Peripheral blood film; M8 digital microscope (Precipoint), 100× oil immersion; cropped around one cell — 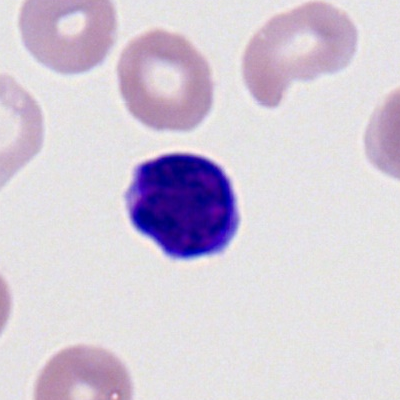Lymphocyte.